Peripheral blood film.
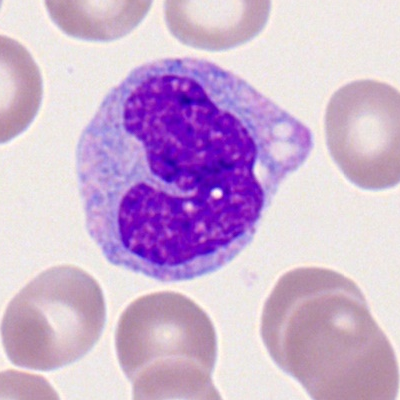
Q: What is shown here?
A: It is a monocyte.